Brightfield microscopy, 40× oil immersion · bone marrow aspirate smear — 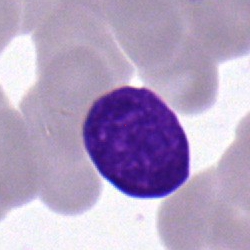Showing a blast.